250×250 px · bone marrow smear: 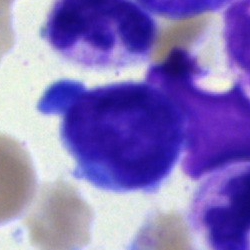 The classification is blast cell.